Bone marrow aspirate smear.
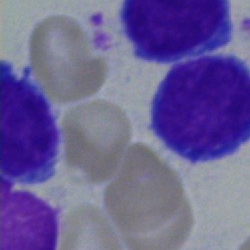

Specimen: bone marrow smear.
Cell: lymphocyte.